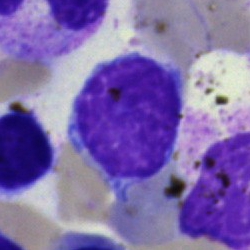Morphology consistent with a lymphocyte.